250×250 · bone marrow aspirate smear · May-Grünwald-Giemsa stain:
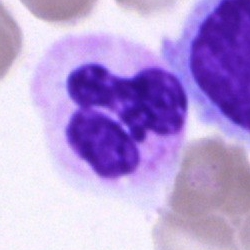Q: What cell is this?
A: This is a polymorphonuclear neutrophil.